250 by 250 pixels. Bone marrow aspirate smear:
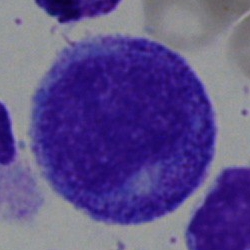

Showing a progranulocyte.